Bone marrow aspirate smear.
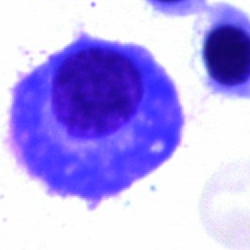

{"cell_type": "plasma cell"}